Peripheral blood smear: 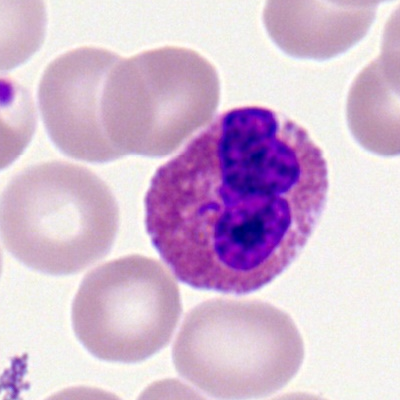

{"cell_type": "eosinophilic granulocyte", "lineage": "myeloid"}